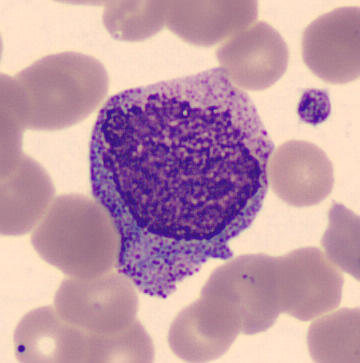
Peripheral blood film, cell at the center — progranulocyte.